Bone marrow smear; 40× oil immersion; 250×250.
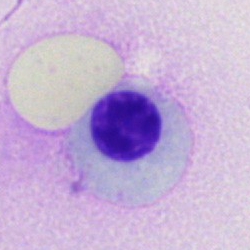
Morphology → erythroblast.